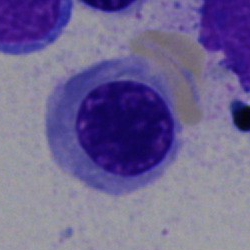
The morphological class is erythroblast.